Bone marrow aspirate smear; single-cell crop; 40× objective, oil immersion: 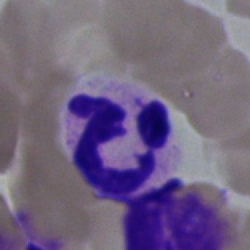 Cell type = polymorphonuclear neutrophil.